Cropped around one cell; bone marrow smear — 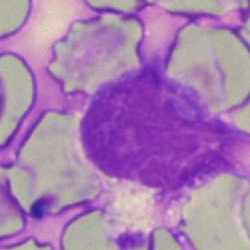

An artifact.